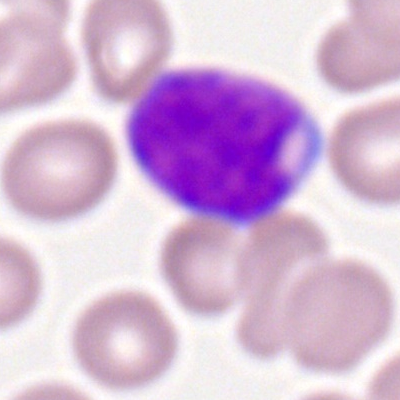
The cell shown is a myeloblast.